Bone marrow smear.
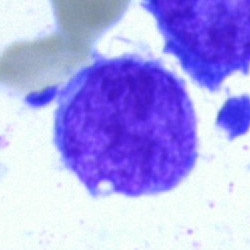
{"cell_type": "blast cell"}